Bone marrow aspirate smear:
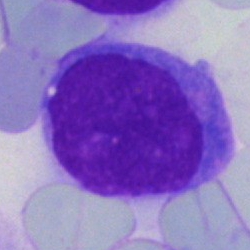 Morphology — blast.